Bone marrow smear; 40× oil immersion.
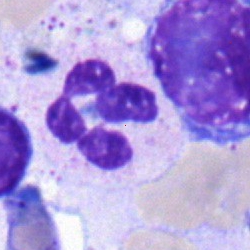

Impression → polymorphonuclear neutrophil.